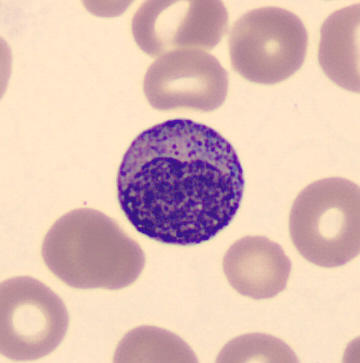 The morphological class is myelocyte.
Peripheral blood smear.